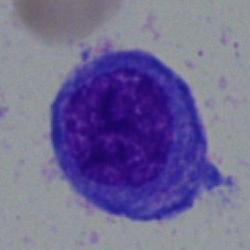

Morphology — blast cell.